May-Grünwald-Giemsa stain; bone marrow smear; cell of interest centered in the field.
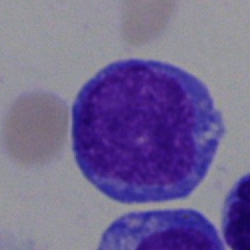 Cell — blast.